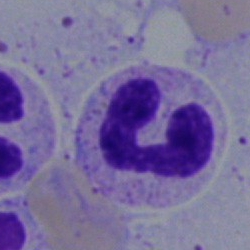

Q: What type of cell is this?
A: A neutrophil (segmented).